Bone marrow smear:
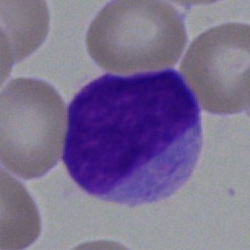 Cell type = blast.